Bone marrow smear. Single-cell crop. 40× objective, oil immersion.
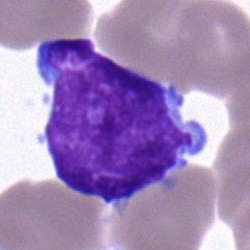

Impression → blast.